Bone marrow smear · field centered on one cell · image size 250×250.
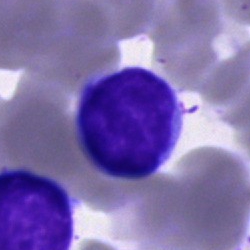
Lymphocyte.